Cropped around one cell · bone marrow aspirate smear
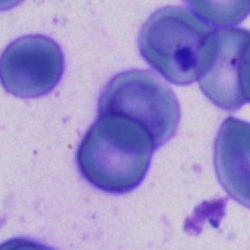 Showing a cell not matching the other categories.